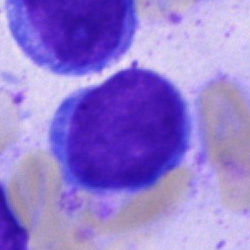
Classification = blast.